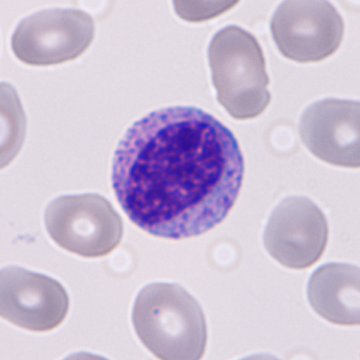 Image: Image size 360×360.
Specimen: peripheral blood film.
Cell type: immature granulocyte (promyelocyte, myelocyte or metamyelocyte).